250×250. Bone marrow aspirate smear
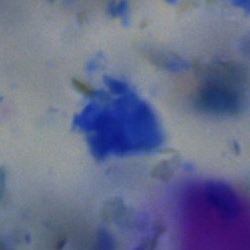 Classification: artefact.